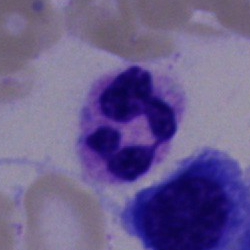 Specimen: bone marrow aspirate smear.
Morphological class: neutrophil (segmented).
Lineage: myeloid.